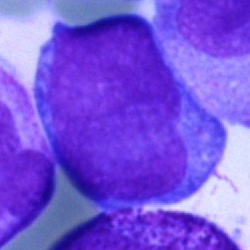Q: What is shown here?
A: This is a blast cell.